Cell of interest centered in the field. 250 by 250 pixels. Bone marrow smear.
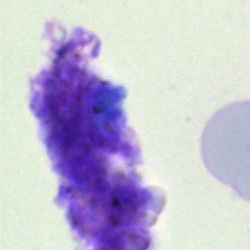 Q: What is shown here?
A: Artefact.